Bone marrow smear; May-Grünwald-Giemsa/Pappenheim stain; single-cell crop — 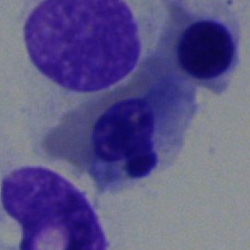
Morphology consistent with an erythroblast.